Bone marrow aspirate smear. 40× objective, oil immersion
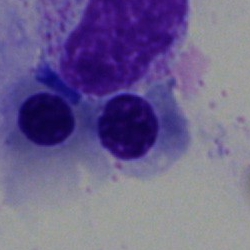Classification — normoblast.